Bone marrow aspirate smear: 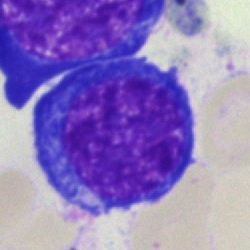
Impression → normoblast.